Bone marrow aspirate smear. Cell of interest centered in the field — 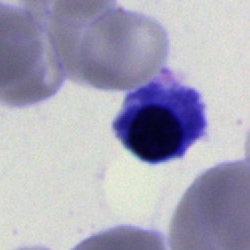

Q: Which cell type is shown here?
A: It is a nucleated red cell.